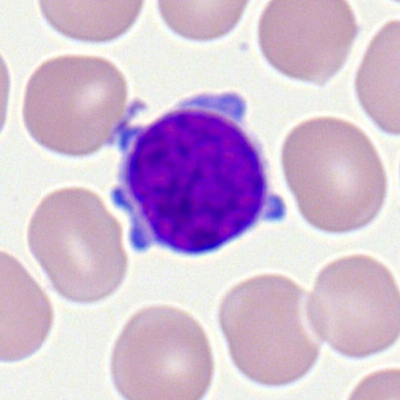 {"cell_type": "typical lymphocyte", "lineage": "lymphoid"}